Bone marrow smear. 250×250 px:
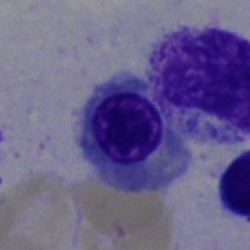Q: What type of cell is this?
A: It is a normoblast.